Bone marrow aspirate smear
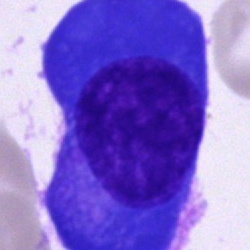 Impression — plasmacyte.